Bone marrow aspirate smear
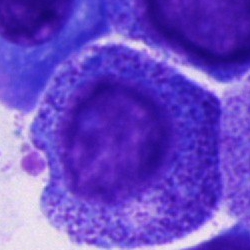The cell shown is a promyelocyte.